Bone marrow smear; cropped around one cell — 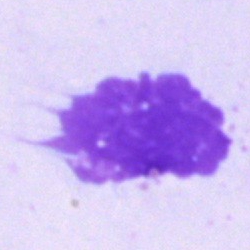
Cell: artefact.